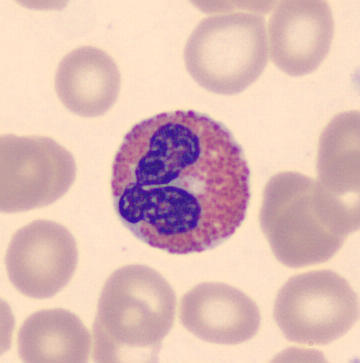Specimen: peripheral blood smear.
Cell: eosinophilic granulocyte.
Lineage: myeloid.